Bone marrow smear; May-Grünwald-Giemsa/Pappenheim stain.
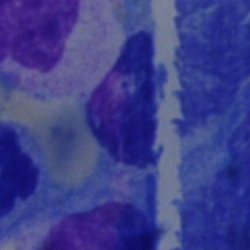 Classification — artefact.